Cropped around one cell · bone marrow aspirate smear: 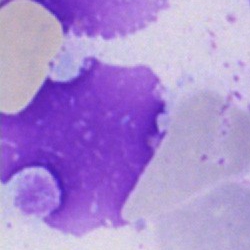 Showing an artefact.